May-Grünwald-Giemsa stain. Image size 250×250. Bone marrow smear:
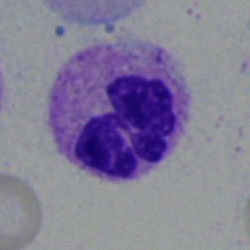
Morphological class = polymorphonuclear neutrophil.